Bone marrow aspirate smear:
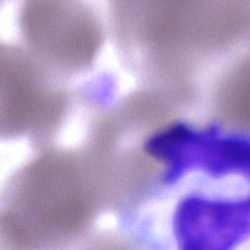

Q: What is shown here?
A: An artefact.